Bone marrow aspirate smear; brightfield microscopy, 40× oil immersion; Pappenheim-stained
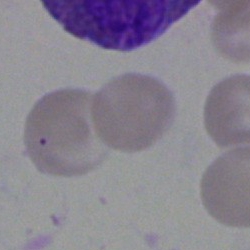

The morphological class is artefact.